Brightfield microscopy, 40× oil immersion; bone marrow aspirate smear — 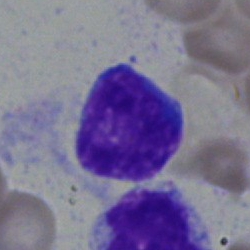Morphology → lymphocyte.